250×250 px · bone marrow aspirate smear · 40× oil immersion:
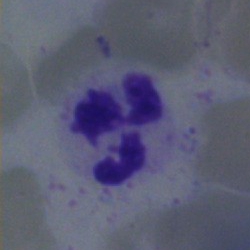 Specimen: bone marrow aspirate smear.
Morphological class: neutrophil (segmented).
Lineage: myeloid.